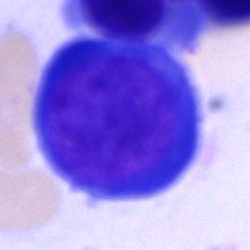
Morphology → pronormoblast.